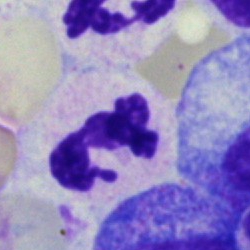Morphological class = neutrophil (segmented).